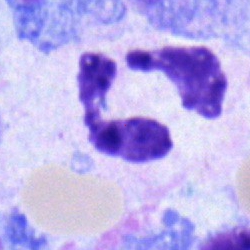

Showing a polymorphonuclear neutrophil.